Bone marrow aspirate smear:
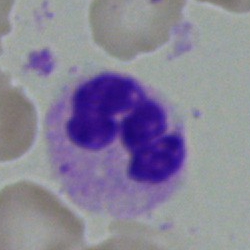

Cell — neutrophil (segmented).